Field centered on one cell · peripheral blood film: 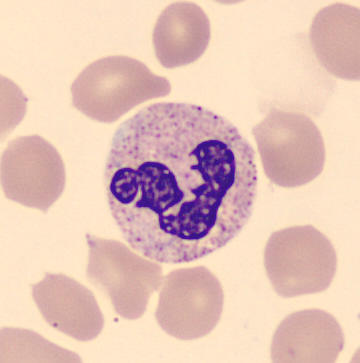

Classification = neutrophil (segmented).